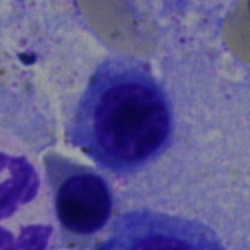

This is an erythroblast.